Bone marrow smear: 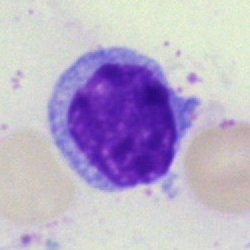
Classification: lymphocyte.